Bone marrow smear.
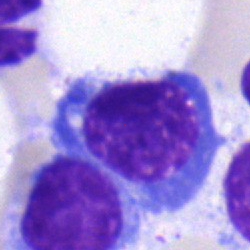
Plasmacyte.